Bone marrow smear: 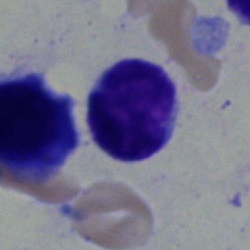
Q: Which cell type is shown here?
A: This is a lymphocyte.